Bone marrow smear: 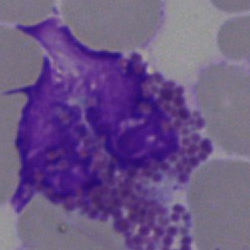Morphology → eosinophilic granulocyte.